40× objective, oil immersion; bone marrow aspirate smear; May-Grünwald-Giemsa/Pappenheim stain
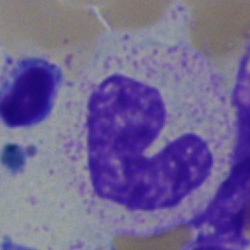
Specimen: bone marrow smear.
Cell: band-form neutrophil.
Lineage: myeloid.